Bone marrow aspirate smear — 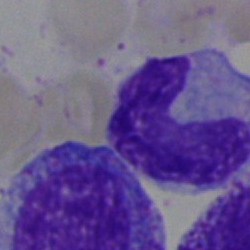

Cell type: neutrophil (band).